Bone marrow aspirate smear · 250×250 px:
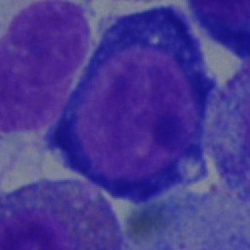

Cell at the center identified as a pronormoblast.